Bone marrow aspirate smear: 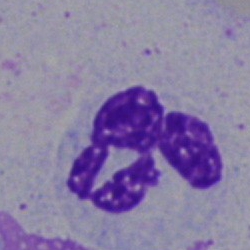

Cell at the center identified as a neutrophil (segmented).